Bone marrow smear: 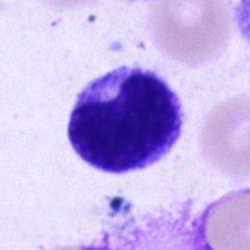 Classification = unidentifiable cell.